250×250; bone marrow smear: 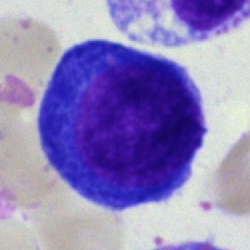 Specimen: bone marrow smear.
Classification: nucleated red cell.